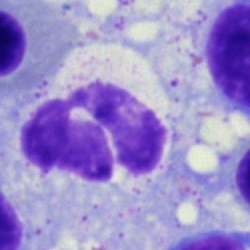
Q: What is shown here?
A: This is a polymorphonuclear neutrophil.